Bone marrow aspirate smear
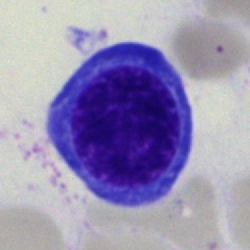 Showing a nucleated red blood cell.